May-Grünwald-Giemsa stain · cropped around one cell · bone marrow smear.
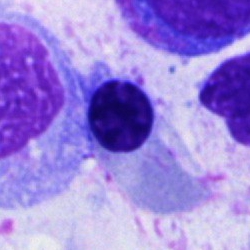
Q: Which cell type is shown here?
A: This is an erythroblast.